Brightfield, 40× oil-immersion objective · bone marrow smear.
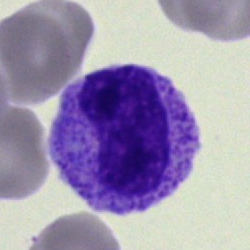
Specimen: bone marrow aspirate smear.
Cell type: metamyelocyte.